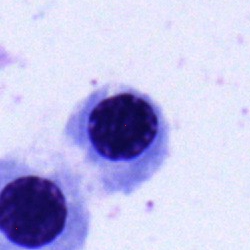 {"cell_type": "erythroblast", "lineage": "erythroid"}